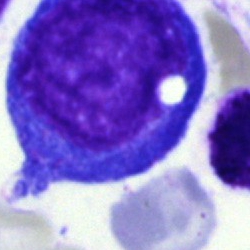
Bone marrow smear showing a proerythroblast.